Bone marrow aspirate smear. Single-cell crop:
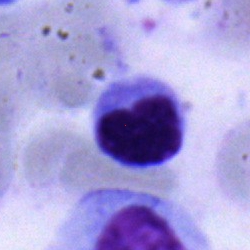
Lymphocyte.